40× oil immersion. Cropped around one cell. Bone marrow smear.
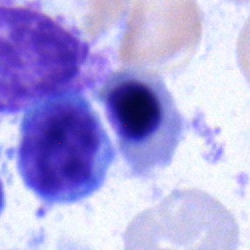Q: Identify the cell.
A: This is a normoblast.